Bone marrow aspirate smear.
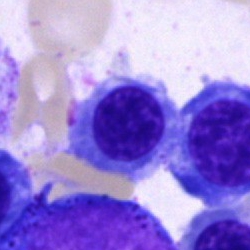 Specimen: bone marrow smear.
Morphological class: normoblast.
Lineage: erythroid.